400×400 px · peripheral blood film: 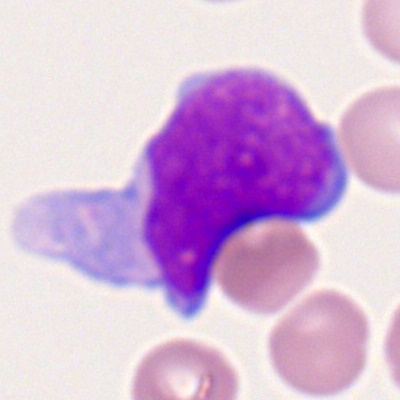
Classification — myeloid blast.